May-Grünwald-Giemsa stain. 250×250 px. Bone marrow aspirate smear: 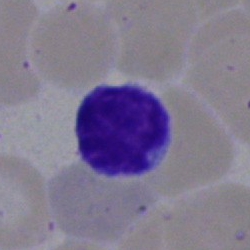 Cell type = lymphocyte.